Bone marrow smear:
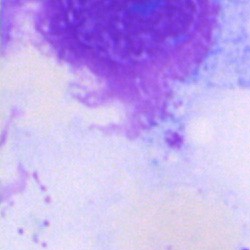

An artefact.